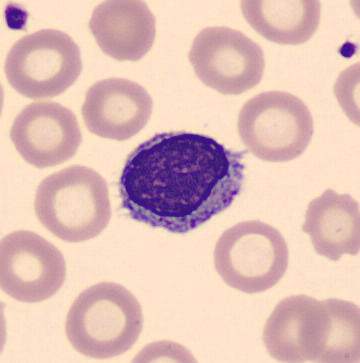Identified as a lymphocyte. Acquisition: 360×363 px · peripheral blood smear.